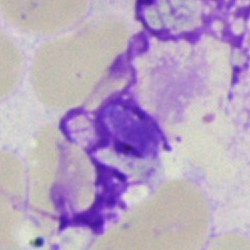 Impression — artefact.